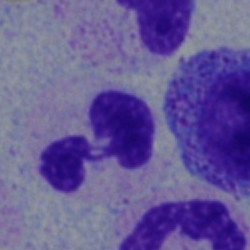

The cell is neutrophil (segmented).